Field centered on one cell · bone marrow smear · Pappenheim-stained:
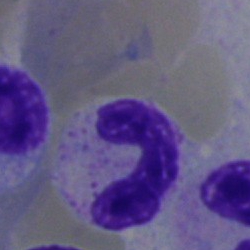
The morphological class is band-form neutrophil.